Bone marrow aspirate smear:
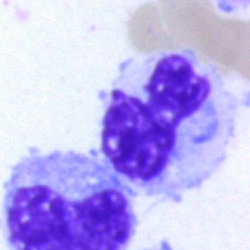
{"cell_type": "artifact"}